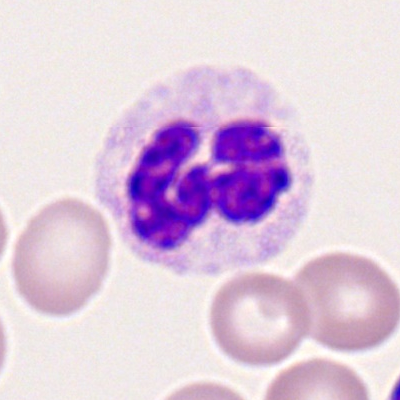Impression → neutrophil (segmented).